Bone marrow aspirate smear
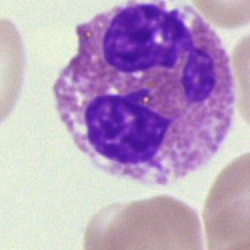Cell at the center identified as an eosinophilic granulocyte.